Peripheral blood film — 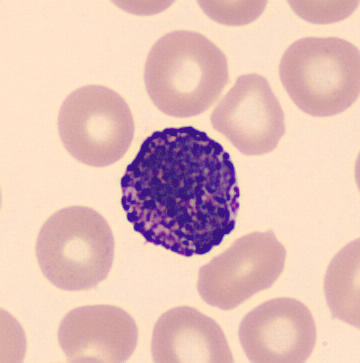Specimen: peripheral blood film.
Classification: basophilic granulocyte.